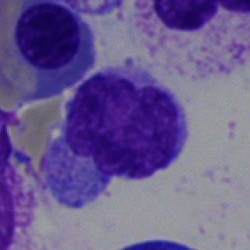{"cell_type": "lymphocyte", "lineage": "lymphoid"}